Bone marrow aspirate smear · May-Grünwald-Giemsa stain.
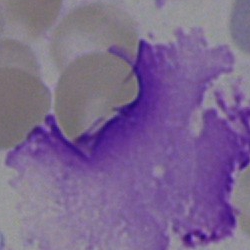

Cell type = artefact.